Bone marrow aspirate smear — 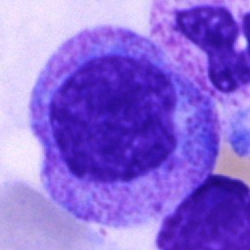 {"cell_type": "promyelocyte"}